Bone marrow smear. Image size 250×250 — 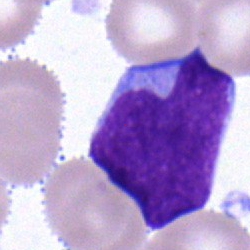
Q: What type of cell is this?
A: Blast.